Bone marrow aspirate smear · 250×250 px:
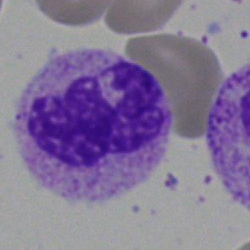 Showing a neutrophil (segmented).